Pappenheim-stained · bone marrow smear
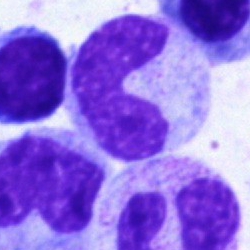
Morphology → neutrophil (band).